Bone marrow smear: 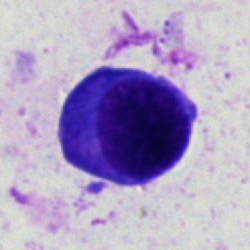Showing a plasma cell.